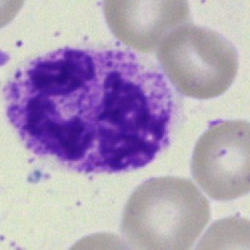Morphology — segmented neutrophil.